Field centered on one cell · bone marrow smear — 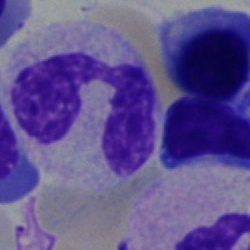 Morphology consistent with a neutrophil (segmented).